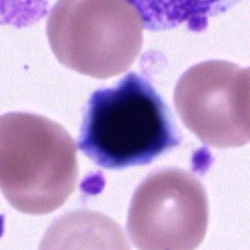The cell is unidentifiable cell.